Bone marrow aspirate smear; May-Grünwald-Giemsa/Pappenheim stain; 40× objective, oil immersion:
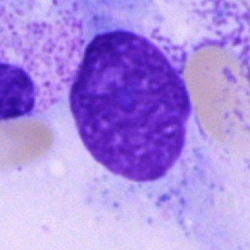

Morphology consistent with an artifact.